Bone marrow aspirate smear — 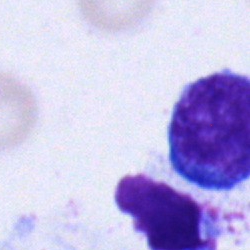

Morphology — erythroblast.